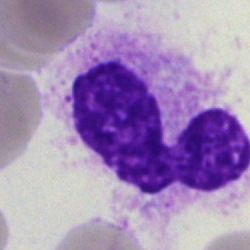Q: Which cell type is shown here?
A: Neutrophil (band).